Cropped around one cell; peripheral blood smear — 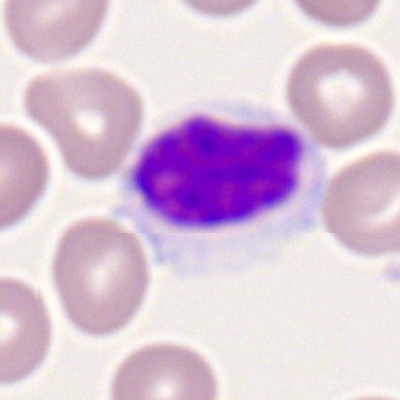
A typical lymphocyte.